Bone marrow smear.
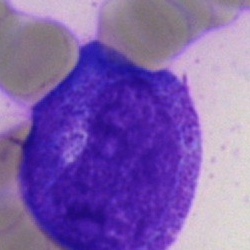 Cell: promyelocyte.